Peripheral blood film:
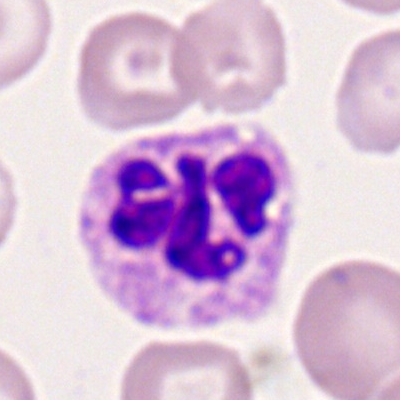
Cell type = polymorphonuclear neutrophil.